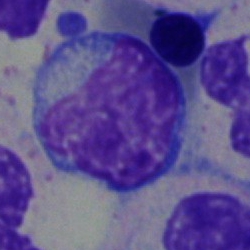Morphology — normoblast.